Brightfield microscopy, 40× oil immersion; bone marrow aspirate smear — 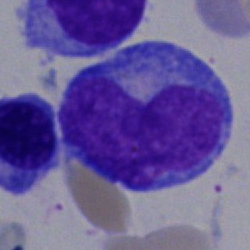Cell at the center identified as a blast.